Bone marrow smear · brightfield microscopy, 40× oil immersion · field centered on one cell:
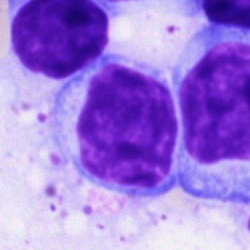The morphological class is lymphocyte.